Single-cell crop · 250×250 px · bone marrow smear:
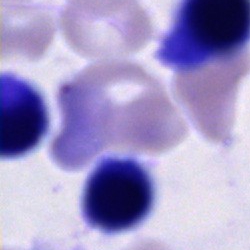The cell type is unidentifiable cell.